Bone marrow aspirate smear · May-Grünwald-Giemsa stain — 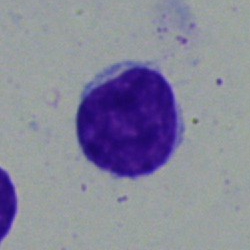{"cell_type": "lymphocyte"}